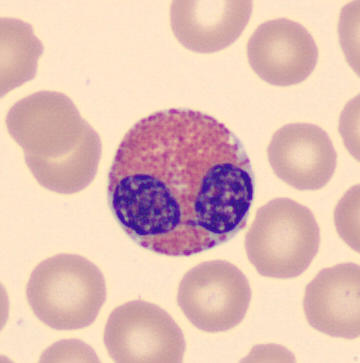

Acquisition: Peripheral blood film.

{"cell_type": "eosinophilic granulocyte"}